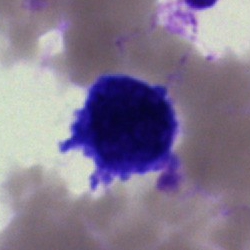
This is an artifact.